Peripheral blood smear: 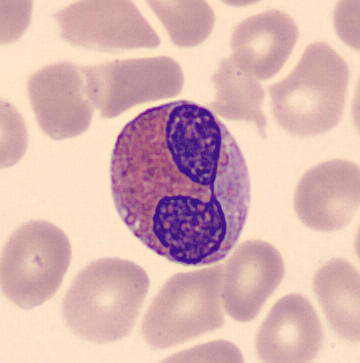

Morphological class = eosinophil.